250×250 px. Bone marrow smear: 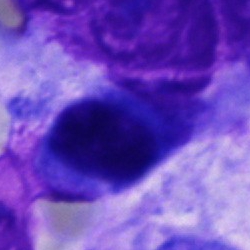

{"cell_type": "other cell"}